40× objective, oil immersion; bone marrow smear: 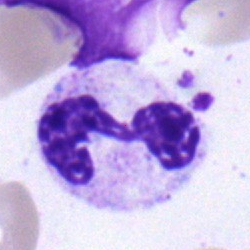
Q: What type of cell is this?
A: A polymorphonuclear neutrophil.